Bone marrow smear:
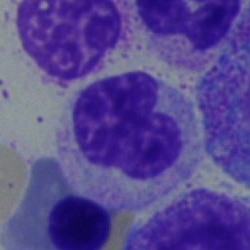 The morphological class is band neutrophil.